Bone marrow smear
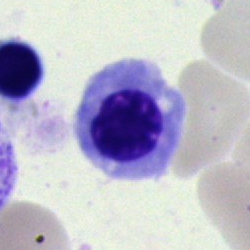This is a nucleated red cell.